Bone marrow aspirate smear; single-cell crop; May-Grünwald-Giemsa/Pappenheim stain
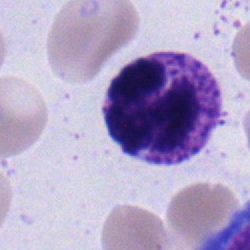 Q: What is shown here?
A: This is a neutrophil (segmented).